M8 digital microscope (Precipoint), 100× oil immersion · peripheral blood smear · Romanowsky-stained — 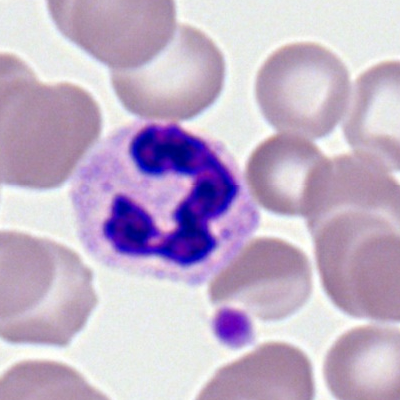
Morphological class — polymorphonuclear neutrophil.